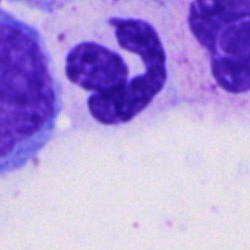 Morphology consistent with a polymorphonuclear neutrophil.